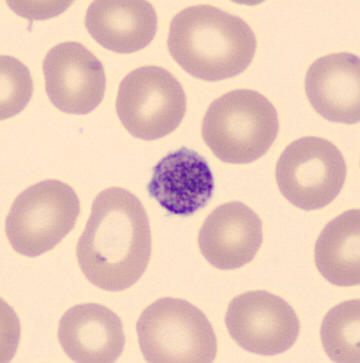 Specimen: peripheral blood smear.
Morphological class: thrombocyte.